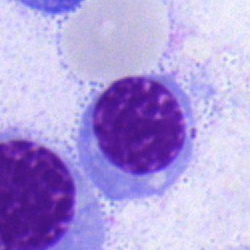

An erythroblast on a bone marrow smear.